Bone marrow aspirate smear.
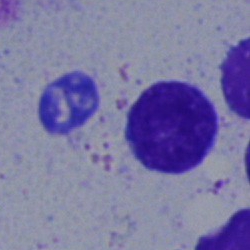Specimen: bone marrow smear.
Morphological class: lymphocyte.
Lineage: lymphoid.